Field centered on one cell. Bone marrow aspirate smear. 250 by 250 pixels
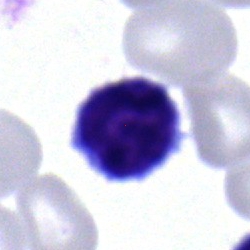
Morphology → lymphocyte.